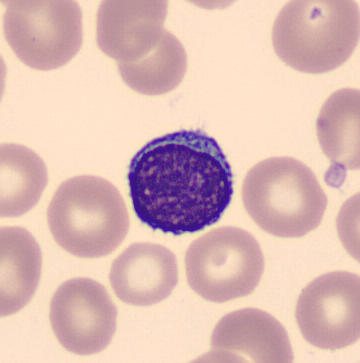{"cell_type": "lymphocyte", "lineage": "lymphoid"} Peripheral blood film.